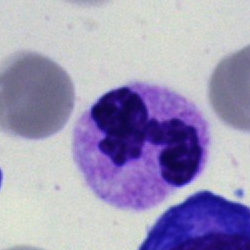 Cell: polymorphonuclear neutrophil.